400×400; peripheral blood smear
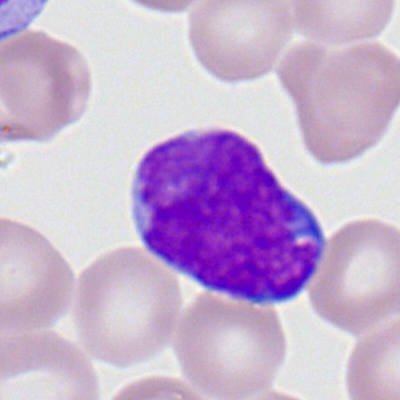 Classification: myeloid blast.